Bone marrow smear.
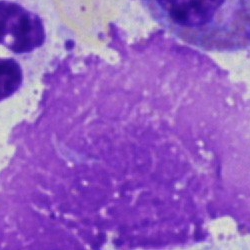

Morphology — artefact.